May-Grünwald-Giemsa/Pappenheim stain · brightfield microscopy, 40× oil immersion · bone marrow smear:
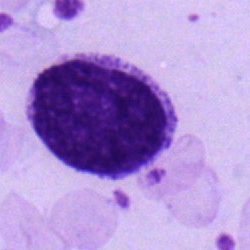 {"cell_type": "lymphocyte"}